Bone marrow smear
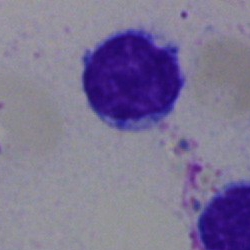

Showing a lymphocyte.